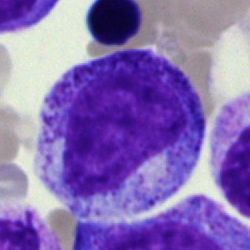Q: Identify the cell.
A: Progranulocyte.